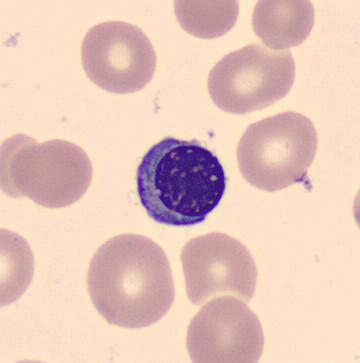

Peripheral blood film.
Cell: nucleated red blood cell.